Bone marrow aspirate smear:
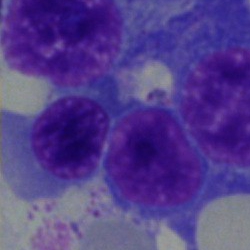
Erythroblast.